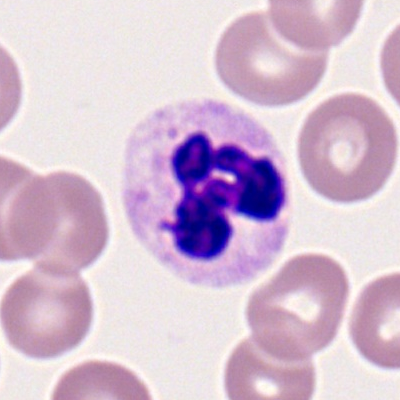 Impression → segmented neutrophil.